250×250 px; bone marrow aspirate smear; single-cell crop
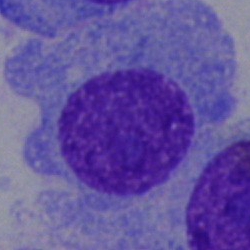Q: What is the morphological classification of this cell?
A: Plasma cell.